Field centered on one cell. 40× objective, oil immersion. Bone marrow smear
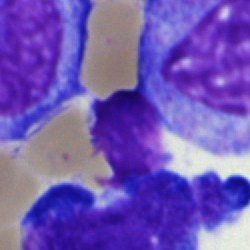
Morphology — lymphocyte (immature).